Bone marrow smear · brightfield, 40× oil-immersion objective
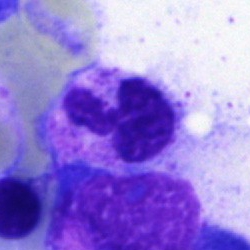{"cell_type": "neutrophil (segmented)", "lineage": "myeloid"}